Bone marrow aspirate smear · cell of interest centered in the field
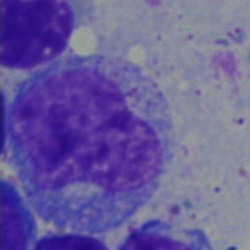

{"cell_type": "monocyte"}